M8 digital microscope (Precipoint), 100× oil immersion · peripheral blood film · Romanowsky stain: 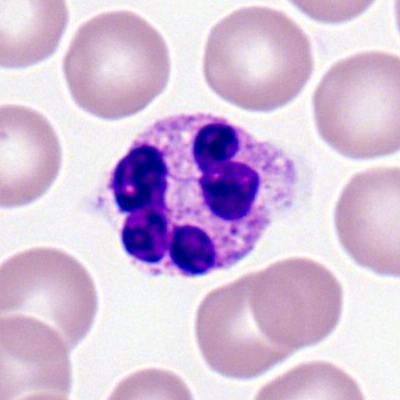 Cell type: segmented neutrophil.